Brightfield microscopy, 40× oil immersion; 250×250 px; bone marrow smear
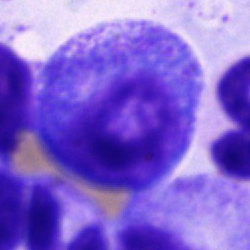 A progranulocyte.